Bone marrow smear: 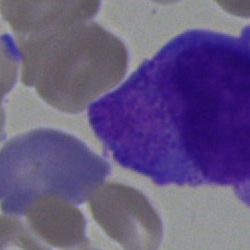 Classification: blast.